May-Grünwald-Giemsa stain. Bone marrow aspirate smear. Brightfield, 40× oil-immersion objective — 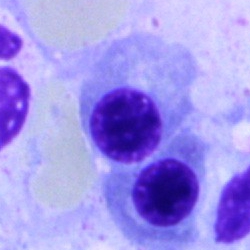
Specimen: bone marrow smear.
Cell type: normoblast.